Peripheral blood smear
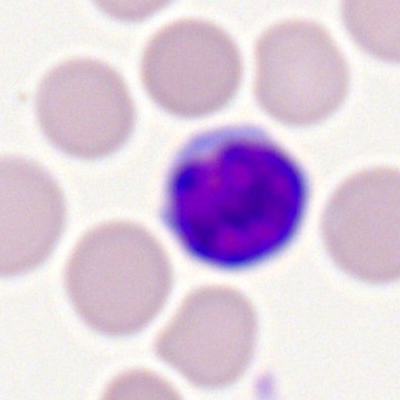
{"cell_type": "lymphocyte", "lineage": "lymphoid"}